Bone marrow smear:
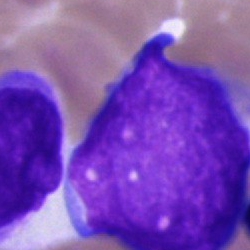This is a blast cell.